Bone marrow smear. May-Grünwald-Giemsa/Pappenheim stain — 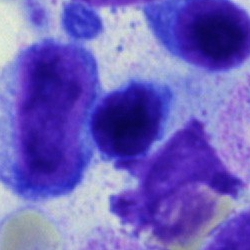Morphological class = nucleated red blood cell.